Bone marrow aspirate smear. 250×250.
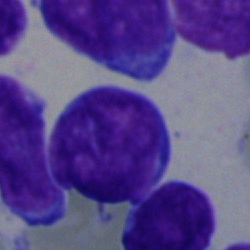
Impression — blast.